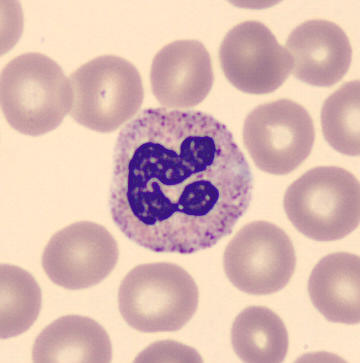 Cell type: segmented neutrophil.